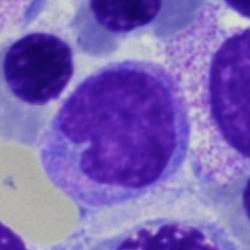

The cell is monocyte.